Bone marrow smear. Brightfield microscopy, 40× oil immersion
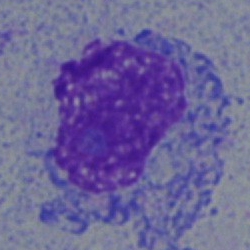
Classification = blast.